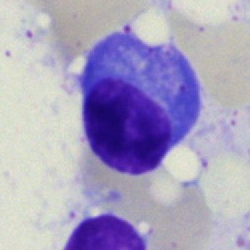
A plasmacyte on a bone marrow smear.